Bone marrow smear
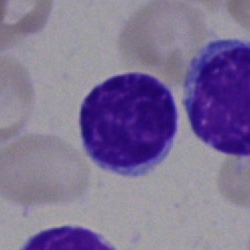
Showing a lymphocyte.